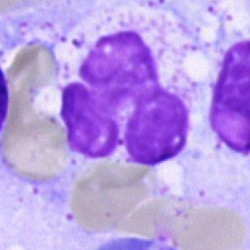
Single-cell crop from a bone marrow smear: segmented neutrophil.